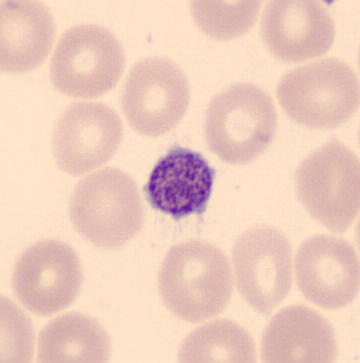Peripheral blood film. Cell type: thrombocyte.